100× objective, oil immersion. Peripheral blood film:
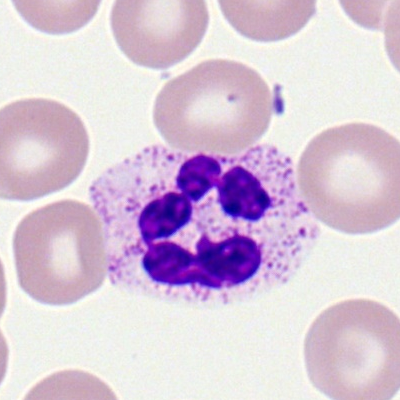

The cell shown is a segmented neutrophil.